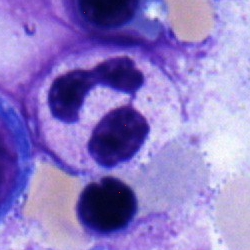

Classification — segmented neutrophil.